Bone marrow aspirate smear. May-Grünwald-Giemsa/Pappenheim stain: 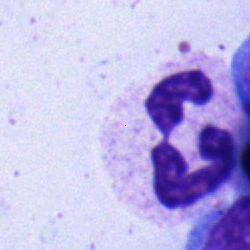

Q: What cell is this?
A: Segmented neutrophil.